Image size 250×250; bone marrow aspirate smear: 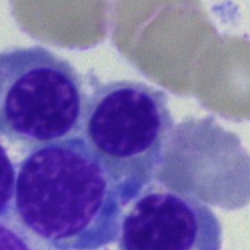

Classification: normoblast.